Bone marrow smear. Field centered on one cell. MGG-stained: 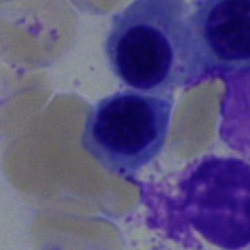 A nucleated red cell.